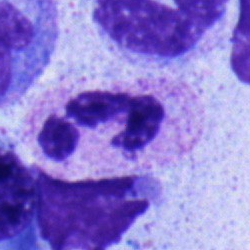The cell is neutrophil (segmented).